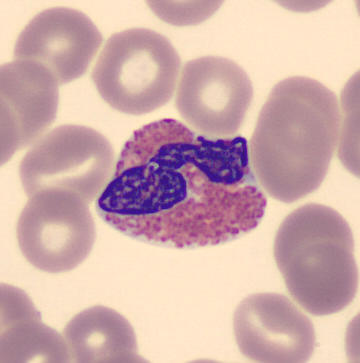

Acquisition: Peripheral blood smear; 360×363 px; imaged on a CellaVision DM96 analyser.
Classification: eosinophil.